Bone marrow aspirate smear.
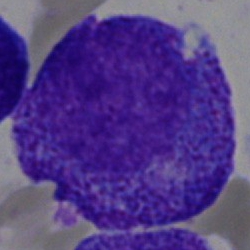
Morphology → promyelocyte.